250×250. Bone marrow aspirate smear
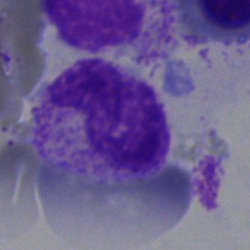

Showing a metamyelocyte.